250 by 250 pixels; field centered on one cell; bone marrow smear: 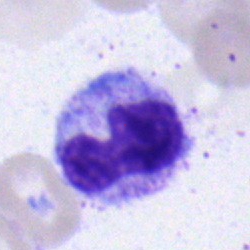 Q: What is the morphological classification of this cell?
A: Band-form neutrophil.